Bone marrow aspirate smear: 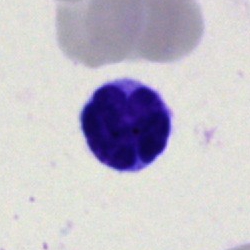

A lymphocyte.